250 by 250 pixels · bone marrow aspirate smear:
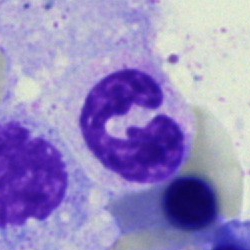

Morphology → neutrophil (segmented).